Pappenheim-stained · bone marrow smear.
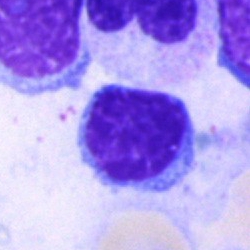 A lymphocyte.